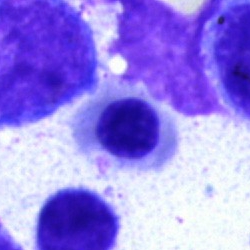
Cell at the center identified as a normoblast.